40× oil immersion · bone marrow aspirate smear:
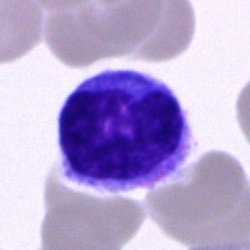 Cell type = monocyte.